250×250 px. Bone marrow aspirate smear. Single-cell crop
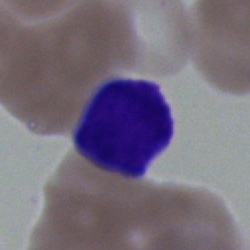 Morphology — lymphocyte.